Brightfield microscopy, 40× oil immersion · bone marrow smear
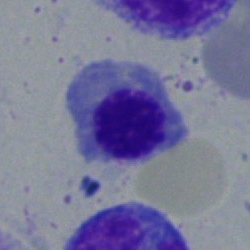
Q: What is the morphological classification of this cell?
A: A nucleated red cell.